Bone marrow aspirate smear: 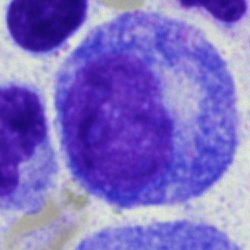

Cell type — progranulocyte.